Bone marrow smear: 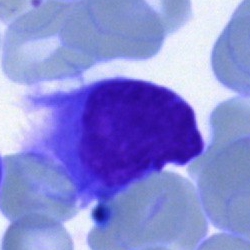 Q: What is shown here?
A: This is a lymphocyte.